Peripheral blood smear
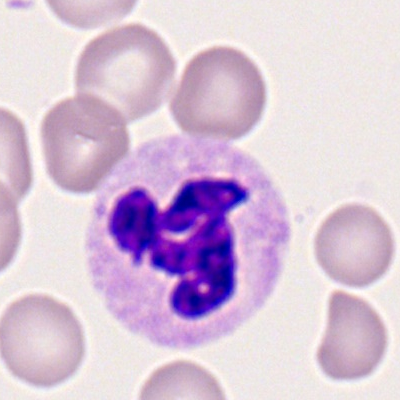
{"cell_type": "segmented neutrophil", "lineage": "myeloid"}